Bone marrow smear:
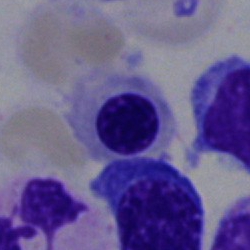 Classification = nucleated red blood cell.